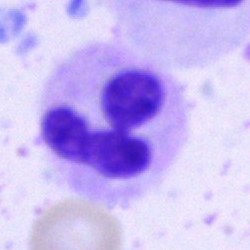 Polymorphonuclear neutrophil.